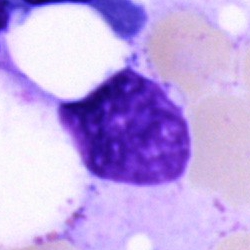
The cell shown is an artifact.